MGG-stained · bone marrow aspirate smear
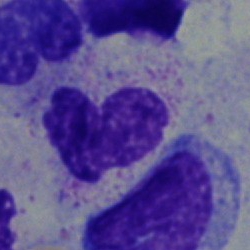
Q: Identify the cell.
A: It is a polymorphonuclear neutrophil.